Cell of interest centered in the field. Bone marrow aspirate smear — 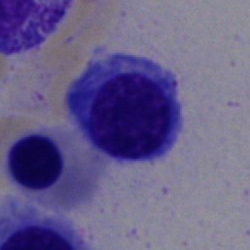 Cell at the center identified as an erythroblast.